Bone marrow smear
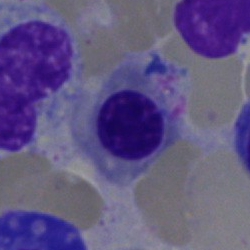
Q: What is the morphological classification of this cell?
A: A nucleated red blood cell.